Bone marrow smear — 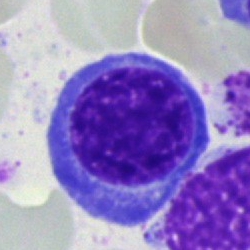
Specimen: bone marrow smear.
Cell: erythroblast.
Lineage: erythroid.